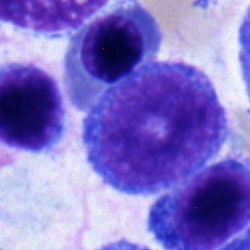

{"cell_type": "pronormoblast"}